Bone marrow smear.
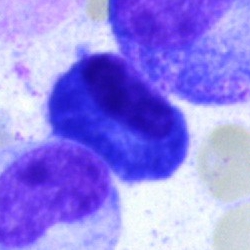
Classification — plasmacyte.